Bone marrow aspirate smear — 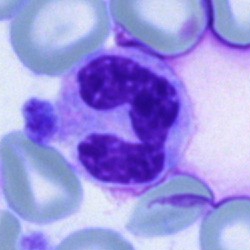
This is a neutrophil (segmented).